Bone marrow smear
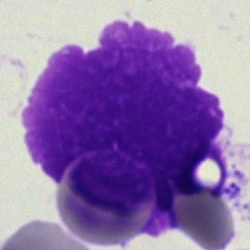

This is an artifact.